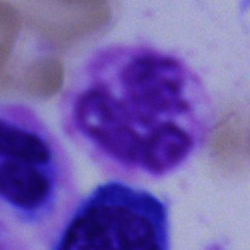

Impression — artifact.